Bone marrow smear:
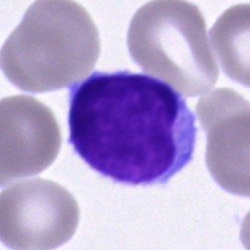

The cell shown is a lymphocyte.